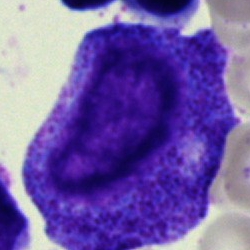
Cell at the center identified as a promyelocyte.